Brightfield, 40× oil-immersion objective; bone marrow aspirate smear
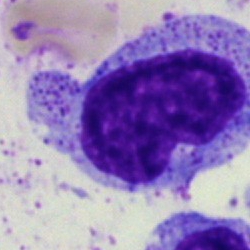 Morphology consistent with a promyelocyte.